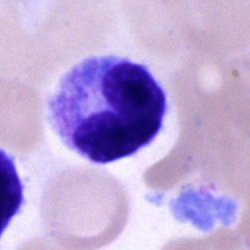

An unidentifiable cell on a bone marrow smear.